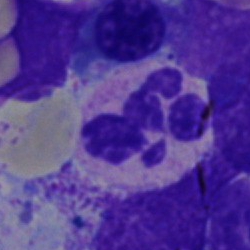

Specimen: bone marrow aspirate smear.
Cell: neutrophil (segmented).